Bone marrow aspirate smear: 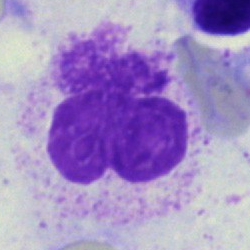Q: What is shown here?
A: Artefact.